Bone marrow smear — 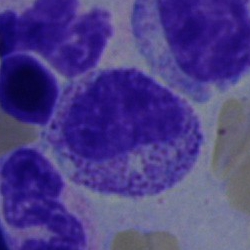
Cell at the center identified as a myelocyte.